MGG-stained · bone marrow aspirate smear:
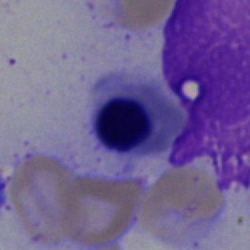
Morphology → nucleated red blood cell.